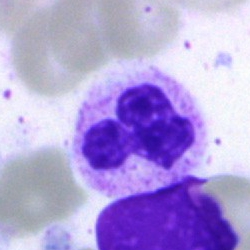

This is a polymorphonuclear neutrophil.